Bone marrow aspirate smear: 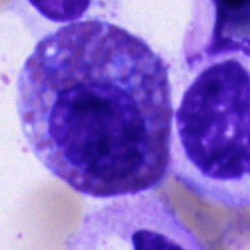 Morphology — eosinophilic granulocyte.